250×250 · bone marrow aspirate smear: 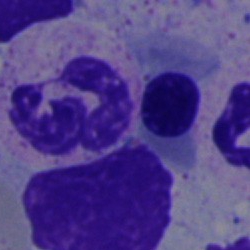
Impression — polymorphonuclear neutrophil.